Peripheral blood smear. Romanowsky stain.
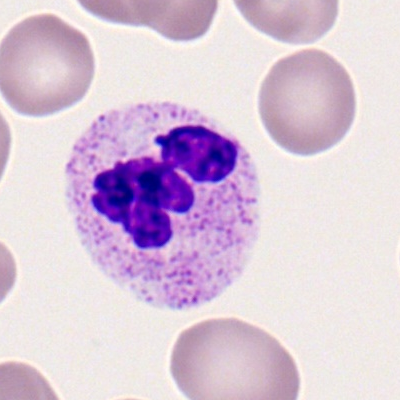

A neutrophil (segmented).